Peripheral blood film — 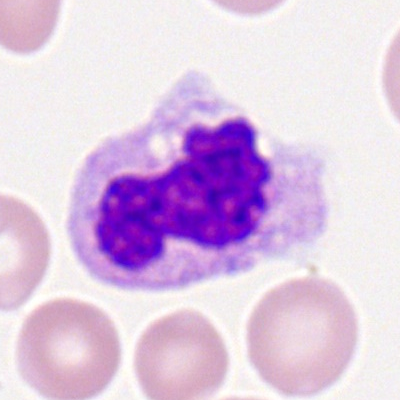
The cell shown is a polymorphonuclear neutrophil.